May-Grünwald-Giemsa/Pappenheim stain; bone marrow smear; brightfield microscopy, 40× oil immersion: 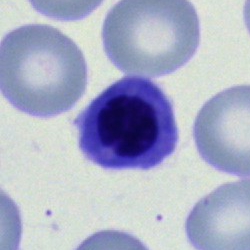The morphological class is nucleated red blood cell.